40× oil immersion; bone marrow aspirate smear; single-cell crop — 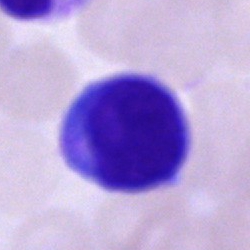 Unidentifiable cell.